Bone marrow aspirate smear · field centered on one cell — 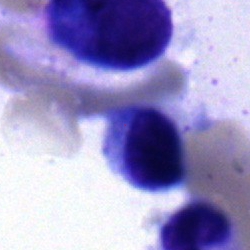

Specimen: bone marrow aspirate smear.
Classification: lymphocyte.
Lineage: lymphoid.